250×250 px. 40× objective, oil immersion. Bone marrow smear: 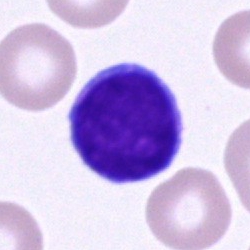
The cell type is lymphocyte.